Bone marrow aspirate smear: 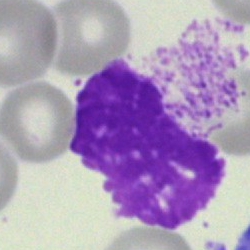 Morphology consistent with an artifact.